Imaged on a CellaVision DM96 analyser · peripheral blood smear:
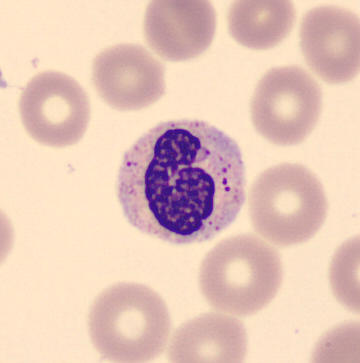

Q: What type of cell is this?
A: A neutrophil (band).